250×250 px; bone marrow smear; May-Grünwald-Giemsa/Pappenheim stain — 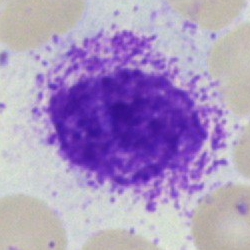

Cell: artefact.